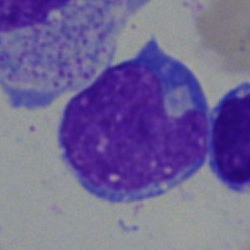Morphology consistent with a blast.